Bone marrow aspirate smear
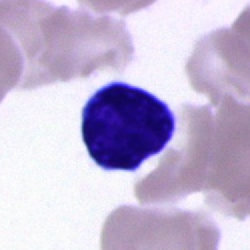 Q: What is shown here?
A: It is a lymphocyte.